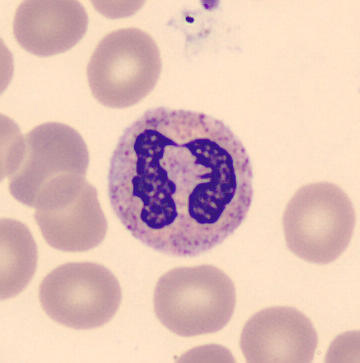
The cell shown is a neutrophil (segmented).